Bone marrow aspirate smear.
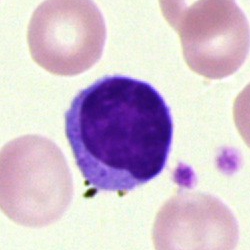 The cell shown is a lymphocyte.